Bone marrow aspirate smear — 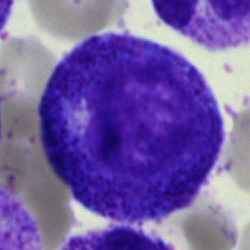
Cell type: promyelocyte.